250 by 250 pixels; May-Grünwald-Giemsa stain; bone marrow aspirate smear.
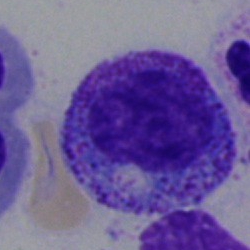

Q: Which cell type is shown here?
A: It is a progranulocyte.